Pappenheim-stained. Bone marrow smear
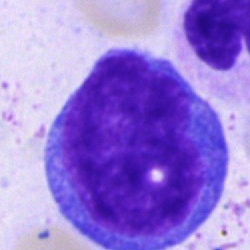
Q: Identify the cell.
A: This is a blast.